Field centered on one cell. May-Grünwald-Giemsa/Pappenheim stain. Bone marrow aspirate smear.
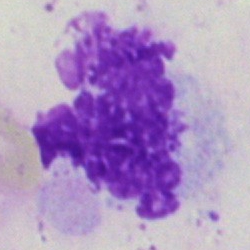

The cell shown is an artefact.